Romanowsky stain · peripheral blood smear.
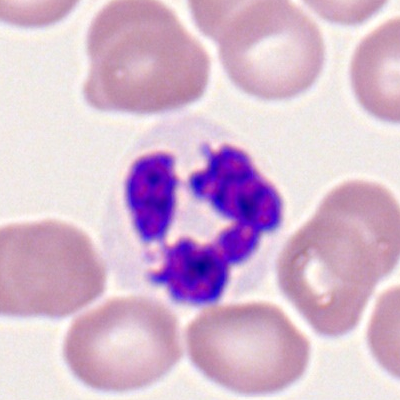

The cell shown is a segmented neutrophil.